Bone marrow aspirate smear. Cropped around one cell. 250×250 px
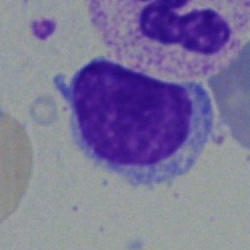This is a lymphocyte.